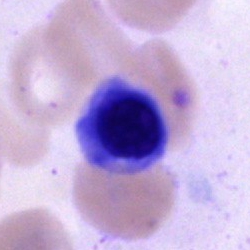
Specimen: bone marrow aspirate smear.
Cell: normoblast.
Lineage: erythroid.